Peripheral blood film:
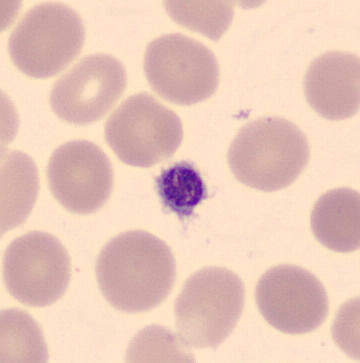 Q: What is shown here?
A: It is a platelet (thrombocyte).